Cell of interest centered in the field · 40× oil immersion · bone marrow smear.
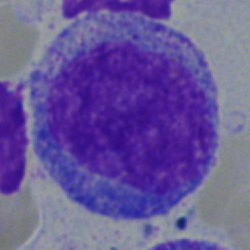
Specimen: bone marrow aspirate smear.
Cell type: progranulocyte.